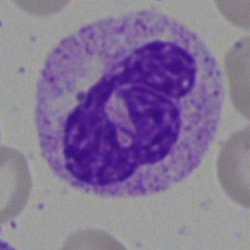 Specimen: bone marrow aspirate smear.
Classification: polymorphonuclear neutrophil.
Lineage: myeloid.